Bone marrow aspirate smear
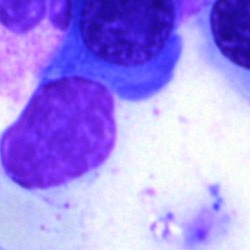Classification — artifact.